Cropped around one cell · Pappenheim-stained · bone marrow smear.
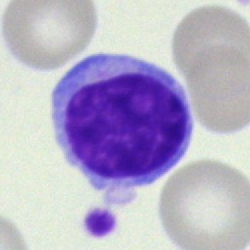
Morphology consistent with a lymphocyte.